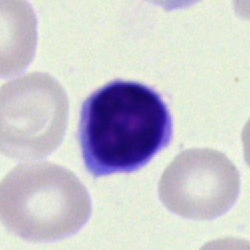

Cell type — lymphocyte.